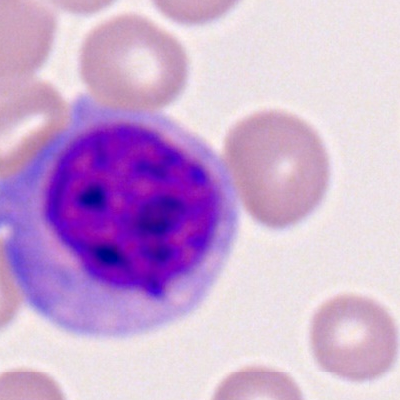 Specimen: peripheral blood film.
Classification: monocyte.
Lineage: myeloid.